400 by 400 pixels · peripheral blood smear:
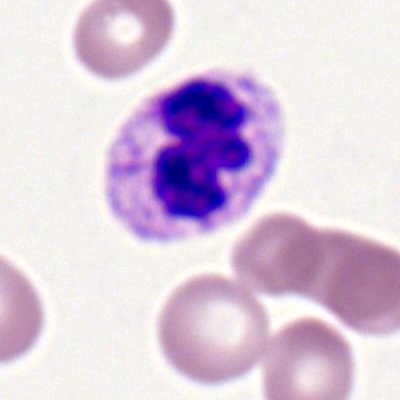
Q: What cell is this?
A: A neutrophil (segmented).